Bone marrow smear:
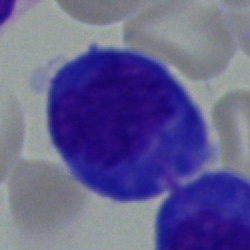

A plasma cell.